Bone marrow aspirate smear: 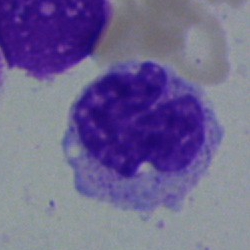
Morphology consistent with a monocyte.